Bone marrow aspirate smear
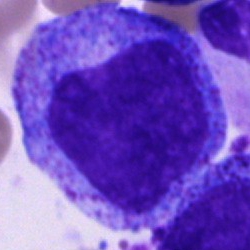
The morphological class is progranulocyte.